Bone marrow aspirate smear:
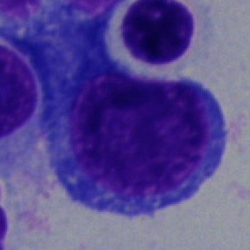
Specimen: bone marrow smear.
Classification: pronormoblast.
Lineage: erythroid.